250 by 250 pixels · field centered on one cell · bone marrow aspirate smear
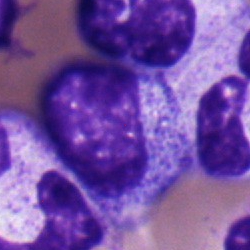

Cell at the center identified as a myelocyte.